Bone marrow aspirate smear · cell of interest centered in the field: 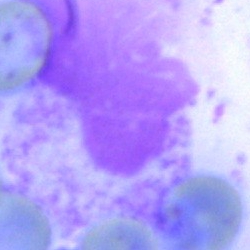

Q: What is shown here?
A: An artefact.